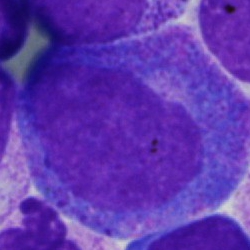
{"cell_type": "progranulocyte"}